Peripheral blood film:
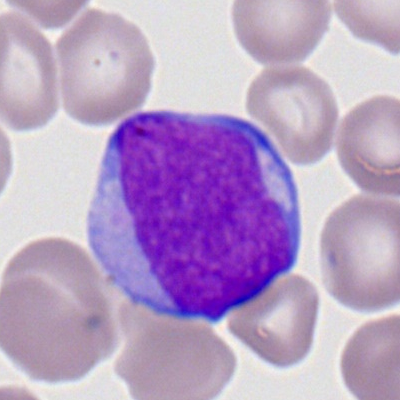
Morphology — myeloblast.